May-Grünwald-Giemsa stain · bone marrow aspirate smear
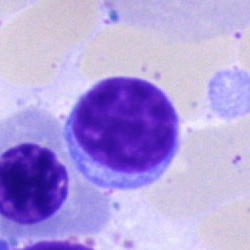

Morphology → lymphocyte.